Bone marrow aspirate smear
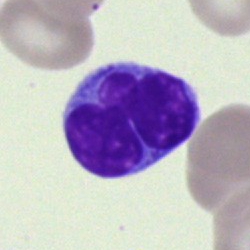Q: What type of cell is this?
A: Lymphocyte.